Peripheral blood film
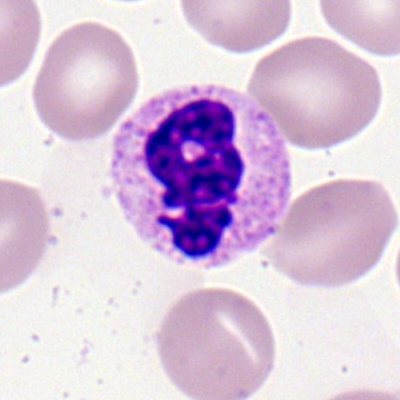

Morphology consistent with a polymorphonuclear neutrophil.